Bone marrow aspirate smear; cell of interest centered in the field.
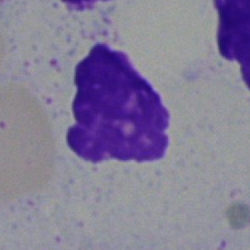 Q: What is shown here?
A: An artefact.